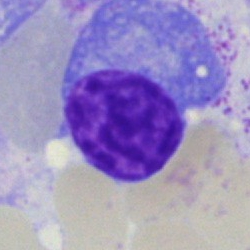

Specimen: bone marrow smear.
Cell: plasmacyte.